Bone marrow aspirate smear; Pappenheim-stained — 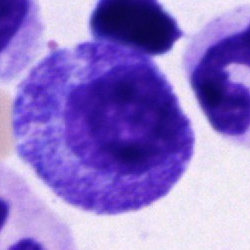 Specimen: bone marrow aspirate smear.
Cell type: promyelocyte.
Lineage: myeloid.